Bone marrow smear · May-Grünwald-Giemsa/Pappenheim stain — 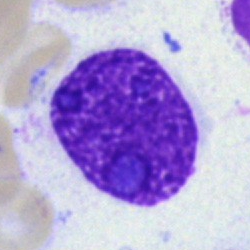 Q: What is shown here?
A: An artefact.